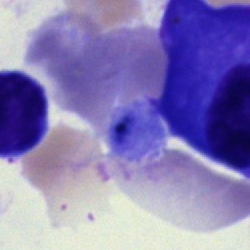Morphological class: artifact.